Field centered on one cell; peripheral blood smear; Romanowsky-type stain.
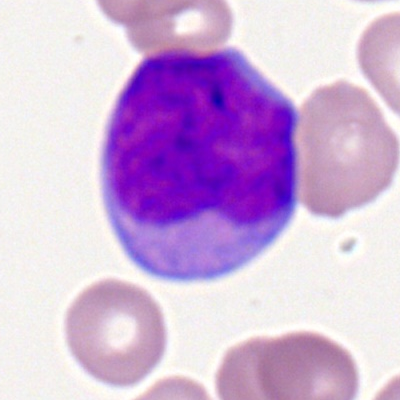Q: Which cell type is shown here?
A: A myeloid blast.